40× oil immersion · bone marrow aspirate smear: 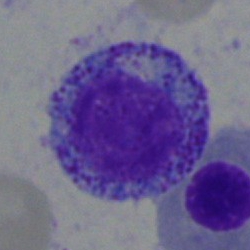Q: What is the morphological classification of this cell?
A: This is a myelocyte.